Pappenheim-stained · bone marrow aspirate smear: 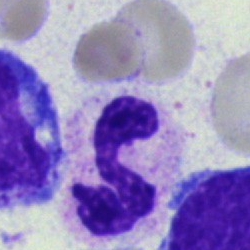

Q: What cell is this?
A: Polymorphonuclear neutrophil.